Bone marrow smear. Pappenheim-stained. Brightfield, 40× oil-immersion objective:
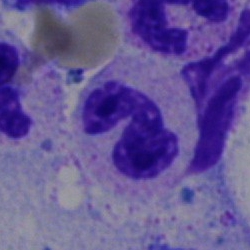

Morphology consistent with a polymorphonuclear neutrophil.